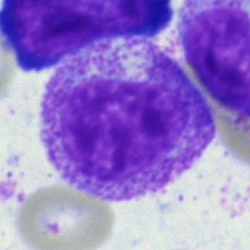

Cell at the center identified as a myelocyte.